Bone marrow smear: 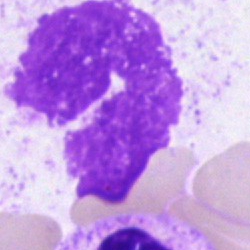 Q: What is shown here?
A: An artefact.